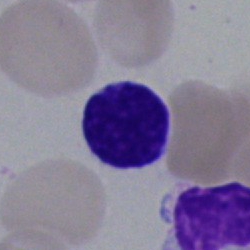

Q: Identify the cell.
A: It is a lymphocyte.